Bone marrow aspirate smear — 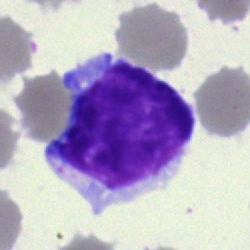Lymphocyte.